250×250 px; bone marrow aspirate smear; brightfield, 40× oil-immersion objective: 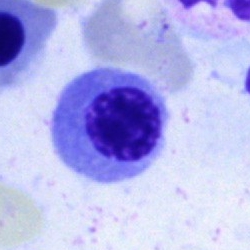
Classification — normoblast.